Bone marrow smear · Pappenheim-stained · 40× objective, oil immersion: 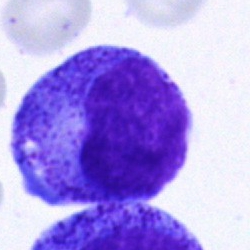
The morphological class is progranulocyte.